Bone marrow smear: 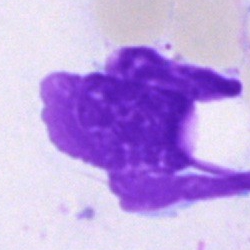
The classification is artifact.